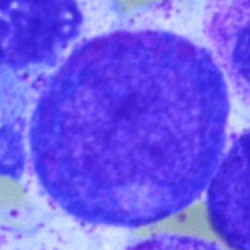

Q: What type of cell is this?
A: This is a progranulocyte.